Bone marrow aspirate smear. Cropped around one cell — 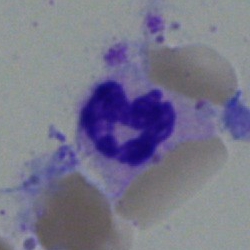A segmented neutrophil.